Single-cell crop · peripheral blood smear.
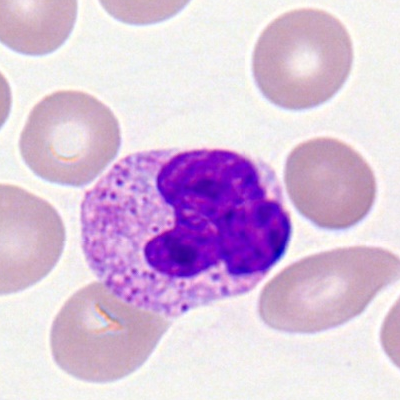Showing a polymorphonuclear neutrophil.